Bone marrow smear
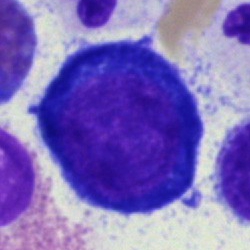 Cell = pronormoblast.